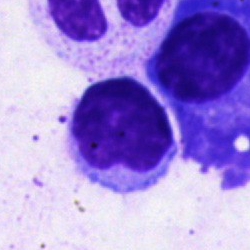Specimen: bone marrow aspirate smear.
Cell type: lymphocyte.
Lineage: lymphoid.